Bone marrow aspirate smear: 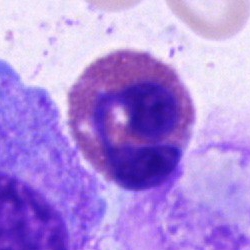Cell type — eosinophilic granulocyte.